40× oil immersion. Bone marrow aspirate smear:
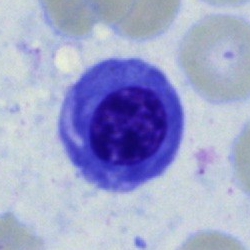 Impression — nucleated red blood cell.